Bone marrow aspirate smear. 40× objective, oil immersion.
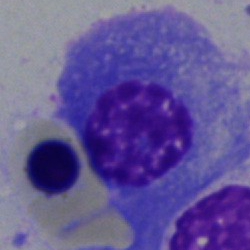 Plasmacyte.